Bone marrow aspirate smear
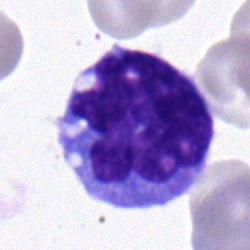

{"cell_type": "monocyte", "lineage": "myeloid"}